Bone marrow aspirate smear · single-cell crop: 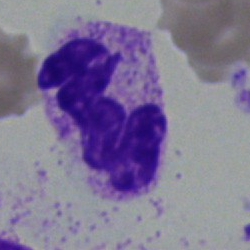

Specimen: bone marrow smear.
Classification: segmented neutrophil.